Peripheral blood smear: 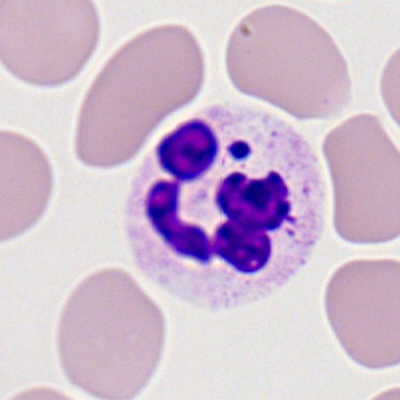 Neutrophil (segmented).